Bone marrow aspirate smear
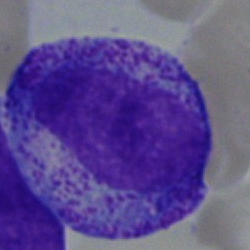

This is a progranulocyte.